Single-cell crop · image size 250×250 · bone marrow aspirate smear:
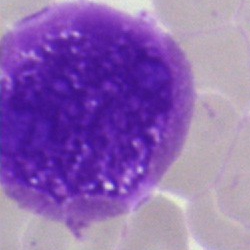

{"cell_type": "artefact"}